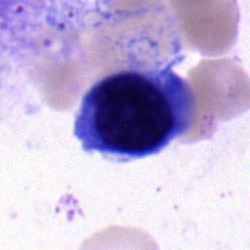
Specimen: bone marrow smear.
Cell type: nucleated red cell.
Lineage: erythroid.